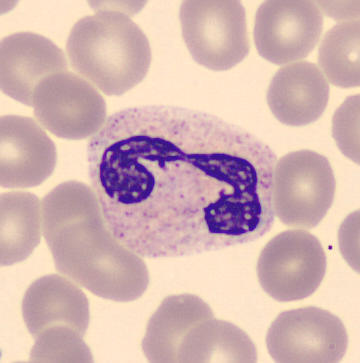Preparation: Peripheral blood smear.
Morphological class — neutrophil (segmented).